MGG-stained. 250×250 px. Bone marrow aspirate smear.
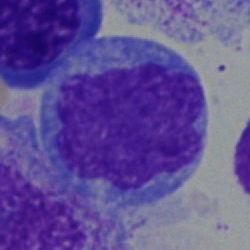Morphological class = blast.